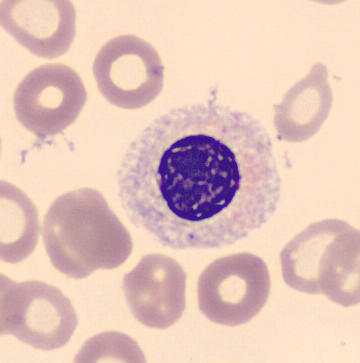 Q: What is shown here?
A: It is a myelocyte.

Image: Peripheral blood film.